Field centered on one cell; bone marrow aspirate smear; 250 by 250 pixels
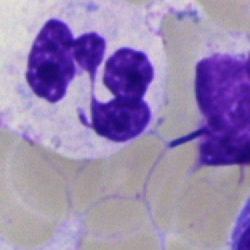

Q: What is the morphological classification of this cell?
A: A segmented neutrophil.